Bone marrow aspirate smear — 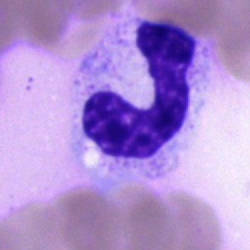
Q: What type of cell is this?
A: This is a band-form neutrophil.